Cell of interest centered in the field · Pappenheim-stained · bone marrow aspirate smear: 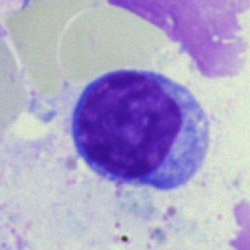 A lymphocyte.